Bone marrow aspirate smear
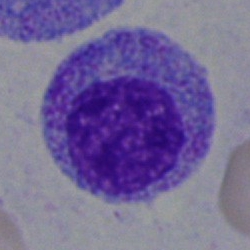
Showing a myelocyte.